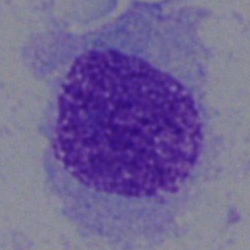
The morphological class is plasma cell.